Bone marrow smear:
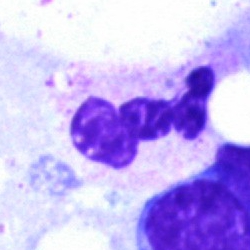Cell at the center identified as a segmented neutrophil.